Bone marrow smear
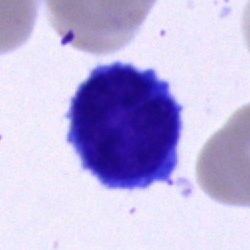

The classification is lymphocyte.